Bone marrow smear:
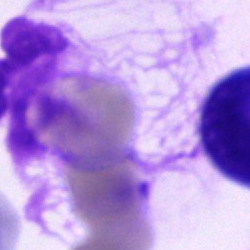 Specimen: bone marrow smear.
Cell type: metamyelocyte.